Bone marrow aspirate smear — 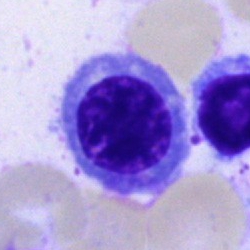 A nucleated red blood cell.